Romanowsky-type stain. Single-cell crop. Peripheral blood film: 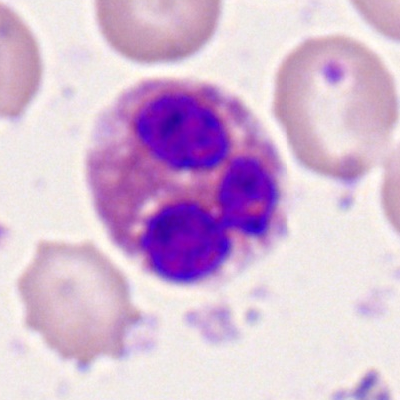

Impression → eosinophil.